Peripheral blood smear: 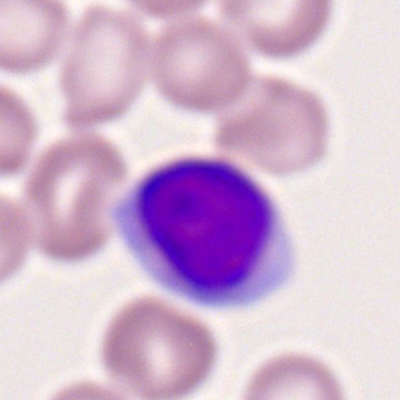This is a lymphocyte.